Bone marrow smear: 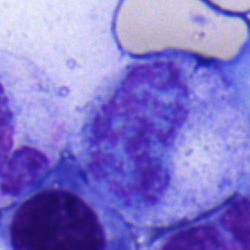 Morphological class — metamyelocyte.